Bone marrow smear · cell of interest centered in the field
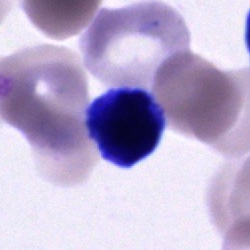 Classification — unidentifiable cell.